Bone marrow aspirate smear
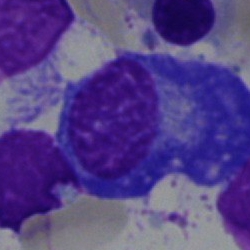Morphology consistent with a plasmacyte.